Bone marrow aspirate smear:
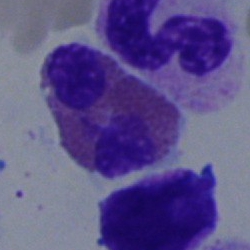 The cell shown is an eosinophilic granulocyte.